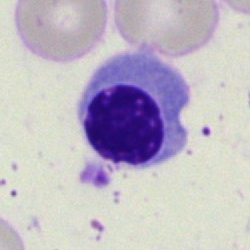 Morphology — nucleated red blood cell.